Bone marrow smear.
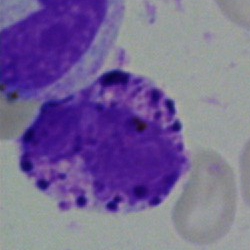Specimen: bone marrow smear.
Morphological class: basophil.